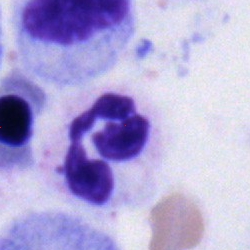
Classification: neutrophil (segmented).